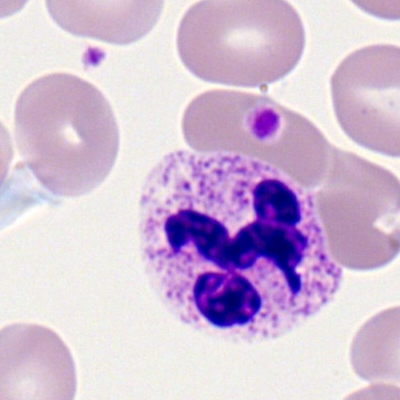 Impression — neutrophil (segmented).